Peripheral blood film · brightfield, 100× oil-immersion objective: 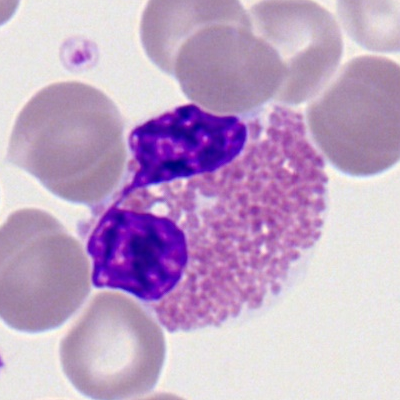
Q: What is shown here?
A: An eosinophil.